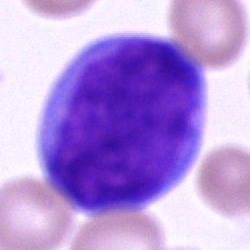Specimen: bone marrow aspirate smear.
Classification: blast cell.